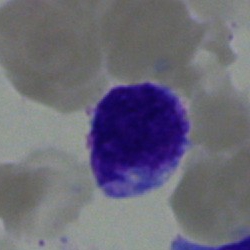
Impression → lymphocyte.